Bone marrow smear:
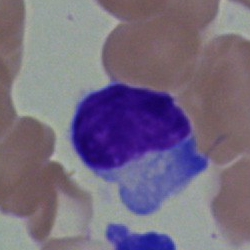 The cell is lymphocyte.